Bone marrow smear.
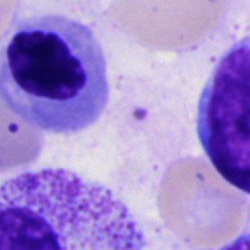 Normoblast.